Bone marrow aspirate smear: 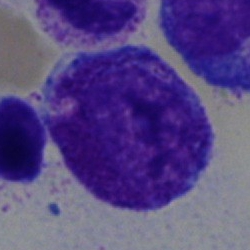 The cell type is progranulocyte.